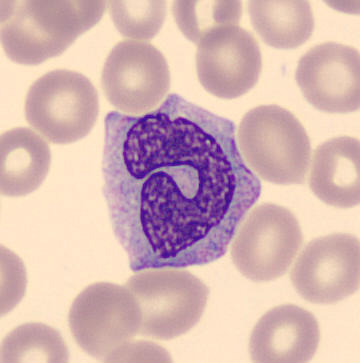Classification = monocyte.
May-Grünwald-Giemsa-stained · peripheral blood smear.